Field centered on one cell. May-Grünwald-Giemsa stain. Bone marrow smear.
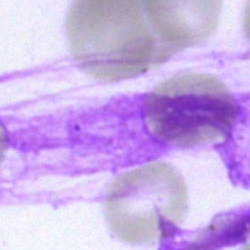
{"cell_type": "artifact"}